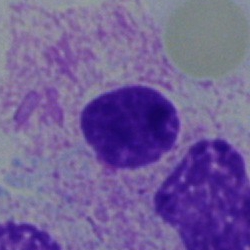 Morphology → cell with bundled Auer rods.